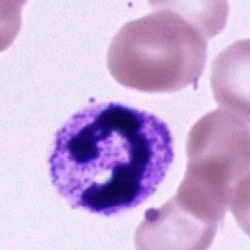 Specimen: bone marrow aspirate smear.
Cell type: segmented neutrophil.
Lineage: myeloid.